Bone marrow smear. Single-cell crop. 250×250 px:
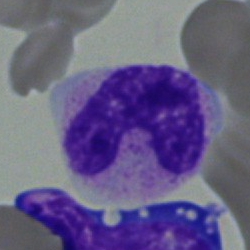 Q: Identify the cell.
A: This is a band-form neutrophil.